Bone marrow smear. Cropped around one cell. 250×250 px.
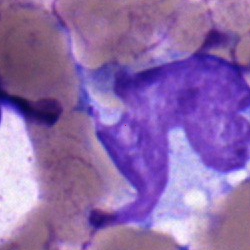

Cell at the center identified as a monocyte.